Bone marrow smear:
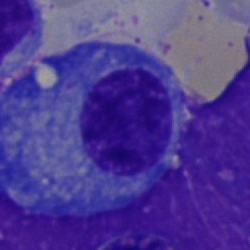Plasmacyte.